Bone marrow aspirate smear: 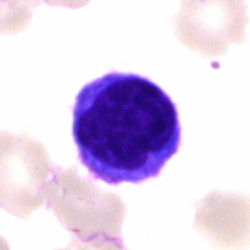Showing a lymphocyte.